Single-cell crop · 40× oil immersion · bone marrow aspirate smear
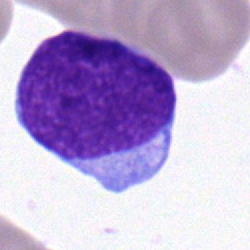 Q: What type of cell is this?
A: Blast cell.